May-Grünwald-Giemsa/Pappenheim stain · bone marrow smear.
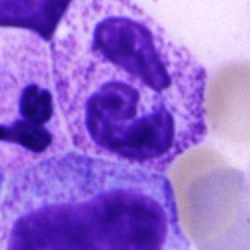Q: What is shown here?
A: Polymorphonuclear neutrophil.